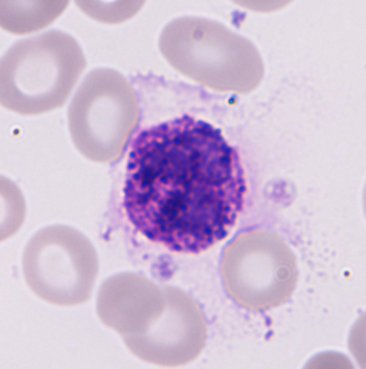
Morphology — basophilic granulocyte.